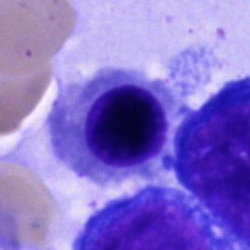
Q: What is the morphological classification of this cell?
A: Nucleated red blood cell.